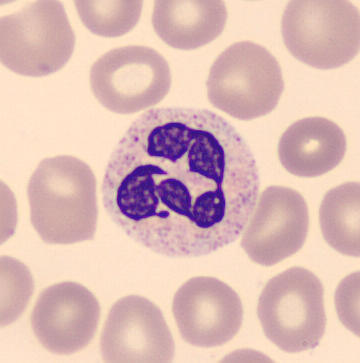 The cell shown is a polymorphonuclear neutrophil.